Brightfield, 40× oil-immersion objective; bone marrow aspirate smear; cell of interest centered in the field
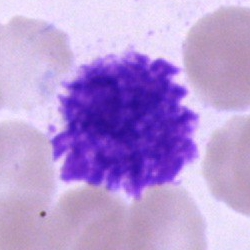Impression — artefact.